Cropped around one cell; bone marrow aspirate smear; 250×250.
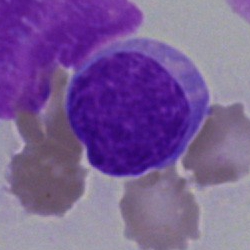
The cell is blast cell.